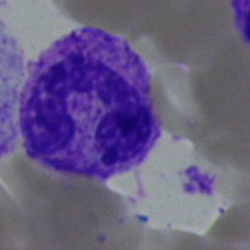Morphology consistent with a band neutrophil.